Bone marrow smear; image size 250×250.
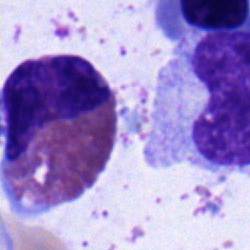 Cell at the center identified as an eosinophilic granulocyte.